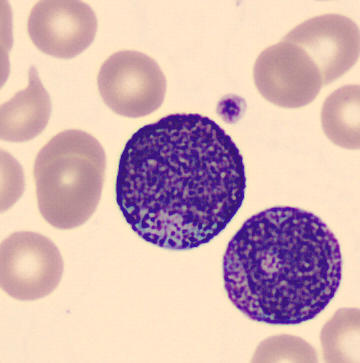Peripheral blood film. Identified as a progranulocyte.